Brightfield microscopy, 40× oil immersion · bone marrow aspirate smear:
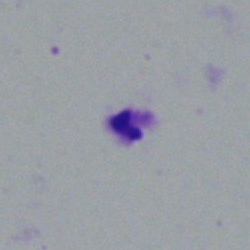

This is an artifact.